Bone marrow aspirate smear:
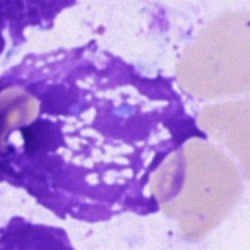This is an artifact.